Bone marrow smear — 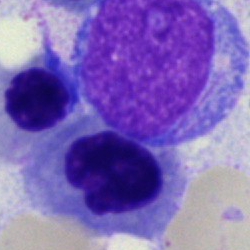
This is a blast cell.